Bone marrow aspirate smear: 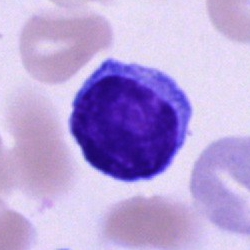Cell type: lymphocyte.